Peripheral blood smear. Cell of interest centered in the field:
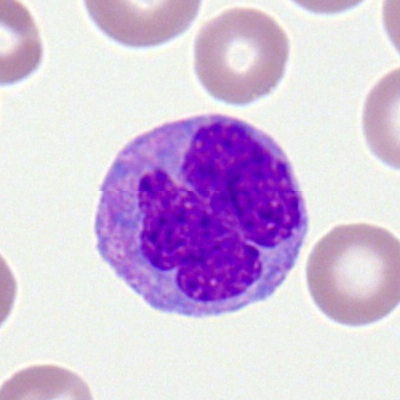Q: What is the morphological classification of this cell?
A: Monocyte.